Bone marrow aspirate smear:
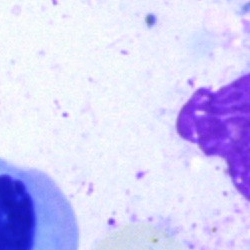 Cell: artifact.